Single-cell crop; bone marrow smear
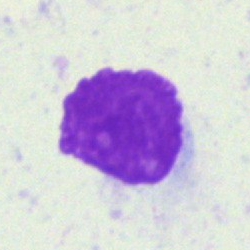

Cell — artifact.